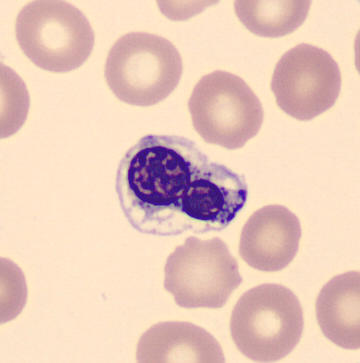

Morphology consistent with a nucleated red blood cell.
Acquisition: Peripheral blood film · May-Grünwald-Giemsa-stained.